Bone marrow aspirate smear.
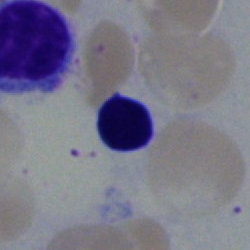{"cell_type": "normoblast"}